Bone marrow aspirate smear: 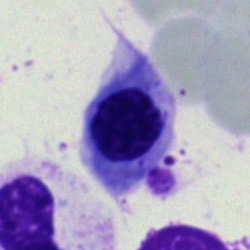

Morphological class — nucleated red cell.